Bone marrow smear. May-Grünwald-Giemsa stain — 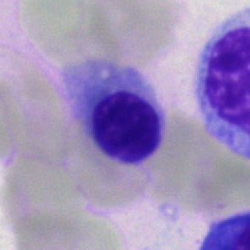

An erythroblast.